May-Grünwald-Giemsa stain · brightfield, 40× oil-immersion objective · bone marrow aspirate smear: 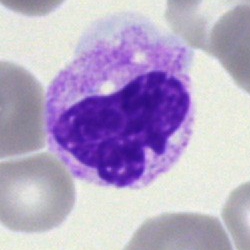

Showing a neutrophil (segmented).